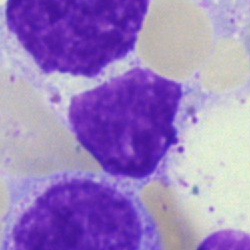Q: What is shown here?
A: It is an artifact.